Bone marrow smear
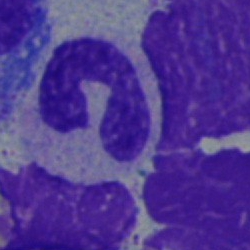

Q: Identify the cell.
A: A stab cell.